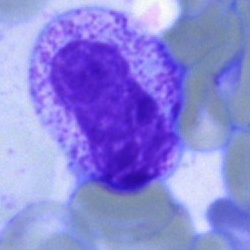

Morphology consistent with a band-form neutrophil.